M8 digital microscope (Precipoint), 100× oil immersion; cropped around one cell; peripheral blood smear: 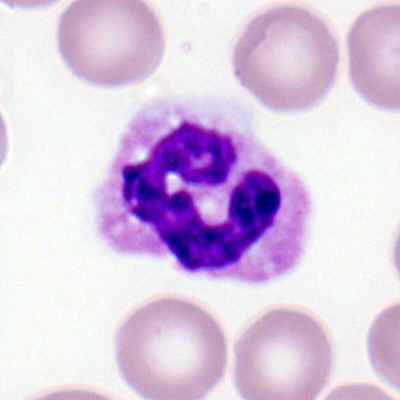The cell shown is a segmented neutrophil.